Bone marrow aspirate smear.
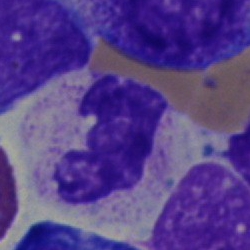
Specimen: bone marrow smear.
Classification: polymorphonuclear neutrophil.
Lineage: myeloid.